Bone marrow smear · 250×250 px · cropped around one cell: 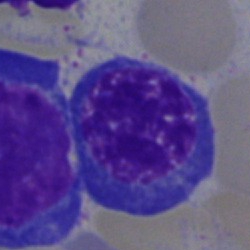 Cell at the center identified as an erythroblast.